Bone marrow aspirate smear.
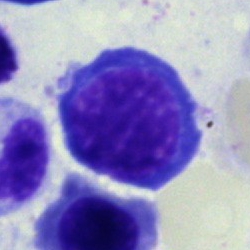

Q: What type of cell is this?
A: This is an erythroblast.